Bone marrow aspirate smear
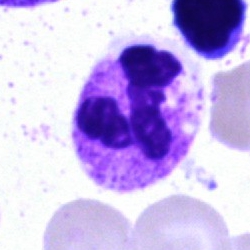{"cell_type": "neutrophil (segmented)"}